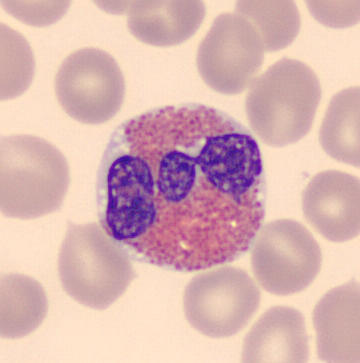

Showing an eosinophilic granulocyte. Image: Peripheral blood film. 360 by 363 pixels.